Peripheral blood smear — 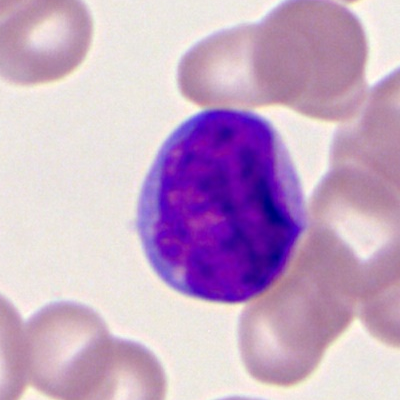

A myeloid blast.